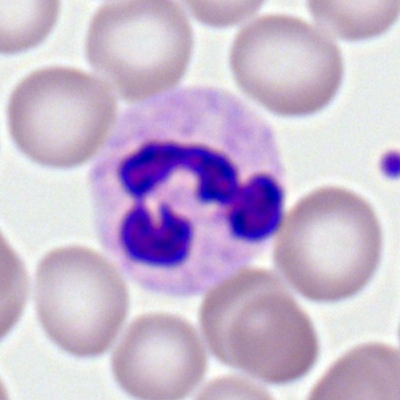

Specimen: peripheral blood smear.
Cell type: polymorphonuclear neutrophil.
Lineage: myeloid.